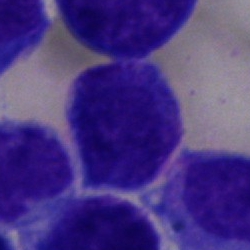The cell is blast.